Field centered on one cell · bone marrow smear
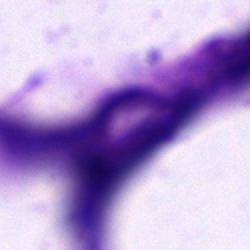
{"cell_type": "artefact"}